Brightfield microscopy, 40× oil immersion. Bone marrow smear
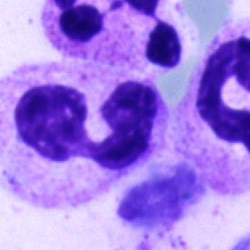

Specimen: bone marrow aspirate smear.
Morphological class: polymorphonuclear neutrophil.
Lineage: myeloid.